Field centered on one cell · bone marrow smear · May-Grünwald-Giemsa/Pappenheim stain: 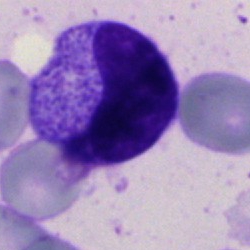 Metamyelocyte.